Bone marrow aspirate smear.
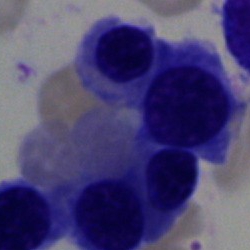 Impression → nucleated red cell.